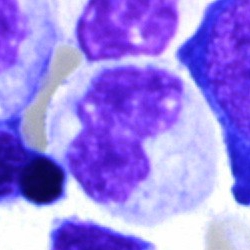

Specimen: bone marrow aspirate smear.
Classification: band-form neutrophil.
Lineage: myeloid.